Brightfield, 40× oil-immersion objective · bone marrow smear · Pappenheim-stained.
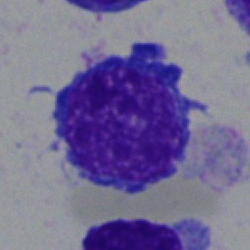
Cell: lymphocyte.